Bone marrow aspirate smear: 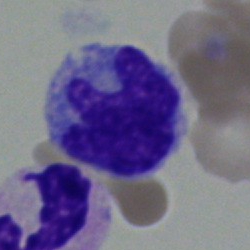Impression → monocyte.